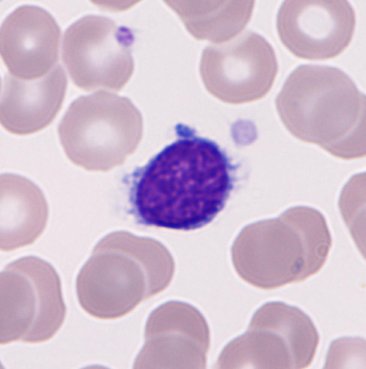
Cell: lymphocyte.
366×369 px; peripheral blood film; cell of interest centered in the field.